Bone marrow smear
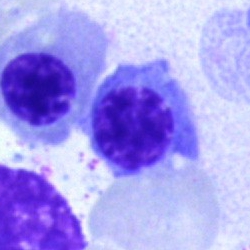
Showing a nucleated red cell.